Bone marrow aspirate smear: 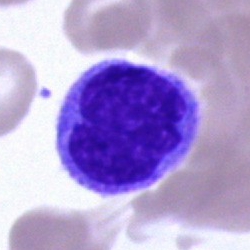 Blast.